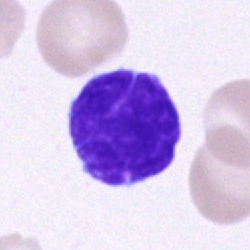Impression — lymphocyte.